Brightfield, 40× oil-immersion objective · bone marrow aspirate smear · MGG-stained.
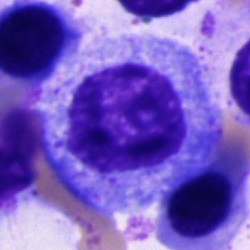 This is a promyelocyte.